Bone marrow aspirate smear. 250×250.
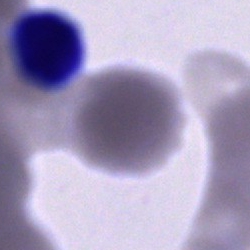
{"cell_type": "unidentifiable cell"}